Bone marrow smear:
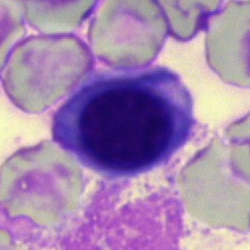
Q: Which cell type is shown here?
A: This is a nucleated red blood cell.